Peripheral blood film · Romanowsky-stained.
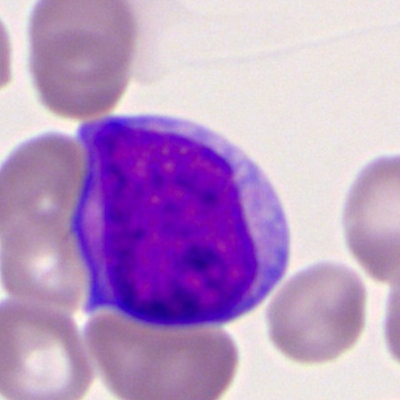 Cell at the center identified as a myeloid blast.